Bone marrow aspirate smear.
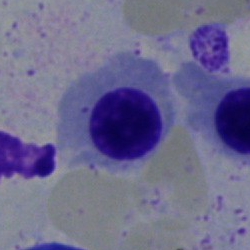

Classification = normoblast.